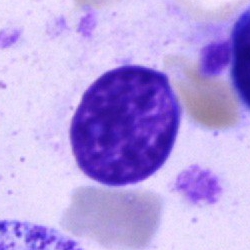
Classification: artefact.